Bone marrow aspirate smear — 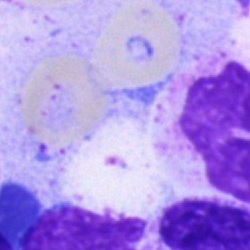

Showing an artefact.